Cell of interest centered in the field · peripheral blood film: 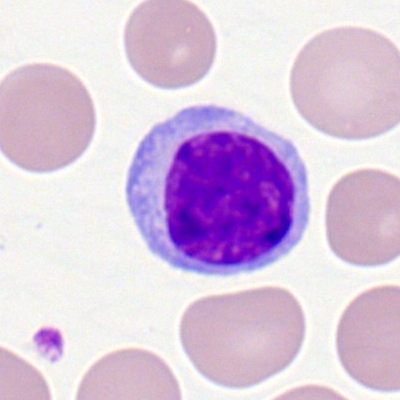

Cell at the center identified as a typical lymphocyte.